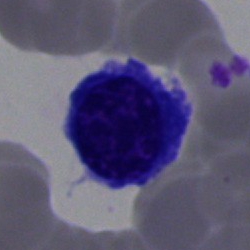

Morphology consistent with a lymphocyte.